Bone marrow smear: 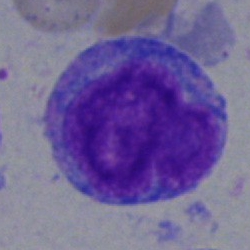

Classification: blast cell.